Bone marrow smear · field centered on one cell · brightfield microscopy, 40× oil immersion:
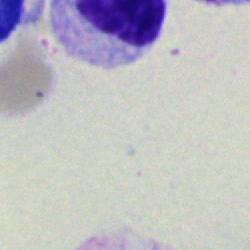
Specimen: bone marrow smear.
Cell: stab cell.